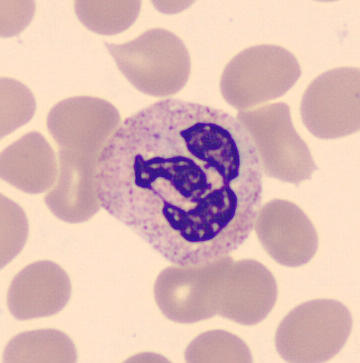 Acquisition: Peripheral blood smear.

{"cell_type": "polymorphonuclear neutrophil", "lineage": "myeloid"}